Bone marrow aspirate smear — 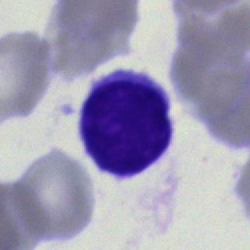This is a lymphocyte.